Bone marrow aspirate smear · field centered on one cell · Pappenheim-stained
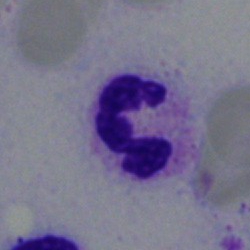 Specimen: bone marrow smear.
Morphological class: segmented neutrophil.
Lineage: myeloid.